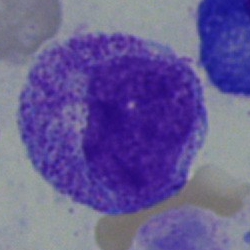 Single-cell crop from a bone marrow smear: myelocyte.